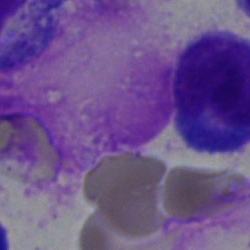

Cell at the center identified as an artifact.